Bone marrow smear. Single-cell crop — 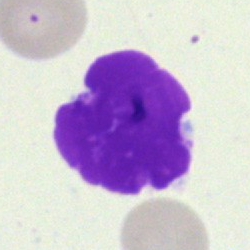

Specimen: bone marrow aspirate smear.
Cell: artefact.